Bone marrow aspirate smear:
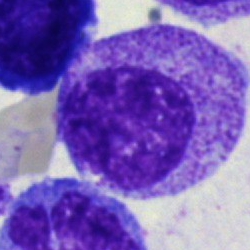

Showing a myelocyte.